Bone marrow smear — 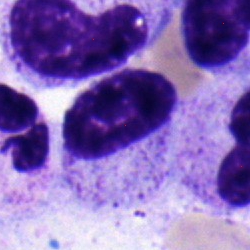
Cell type: metamyelocyte.